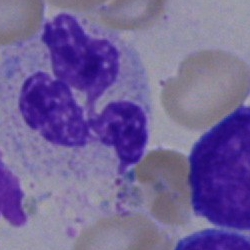

Impression → polymorphonuclear neutrophil.